Bone marrow smear — 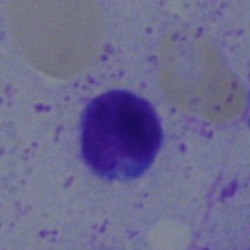

Specimen: bone marrow aspirate smear.
Classification: lymphocyte.
Lineage: lymphoid.